Bone marrow smear: 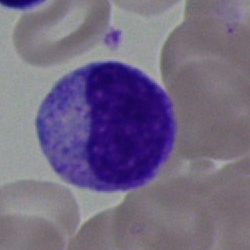The cell shown is a myelocyte.